250×250 px · bone marrow smear · 40× objective, oil immersion.
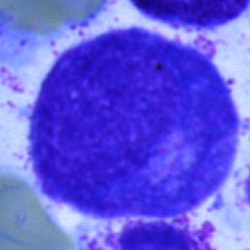Q: What cell is this?
A: It is a progranulocyte.